Bone marrow smear. 250×250 px — 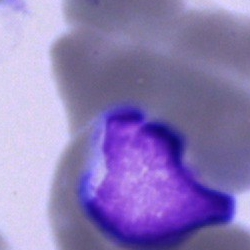

Morphology consistent with a lymphocyte.